Bone marrow aspirate smear: 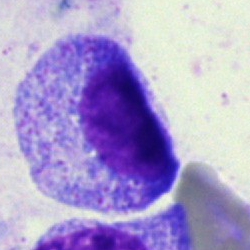
Promyelocyte.